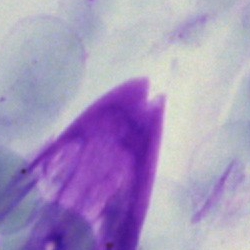An artefact on a bone marrow smear.